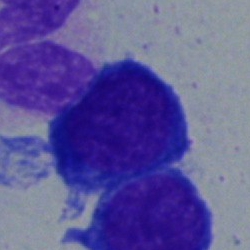 Cell: nucleated red blood cell.